Bone marrow smear: 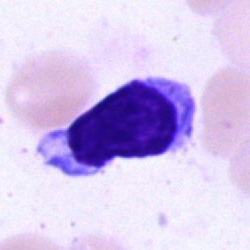This is a lymphocyte.